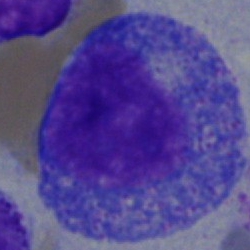 This is a promyelocyte.